Bone marrow smear
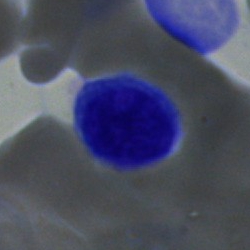 Showing a lymphocyte.